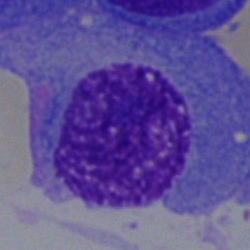

Morphological class = plasmacyte.